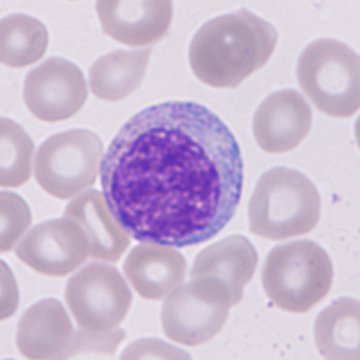

Peripheral blood smear.
An immature granulocyte.